Bone marrow aspirate smear — 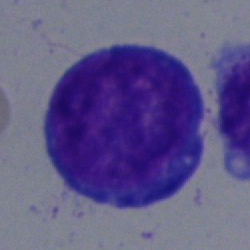
Showing a blast cell.